Peripheral blood film; image size 400×400
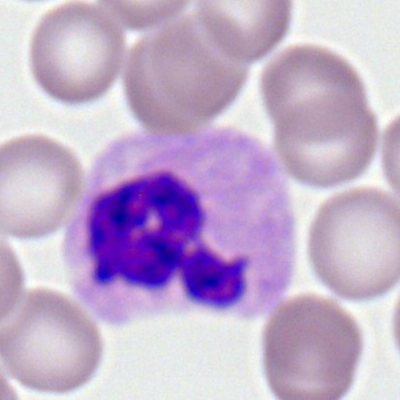Cell: polymorphonuclear neutrophil.